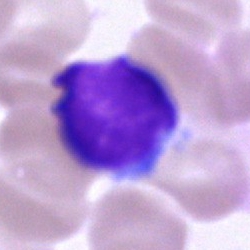Specimen: bone marrow smear.
Cell: lymphocyte.